Bone marrow smear · May-Grünwald-Giemsa/Pappenheim stain
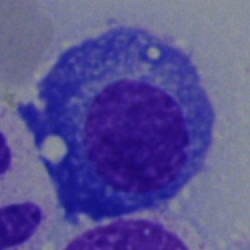The cell is plasmacyte.